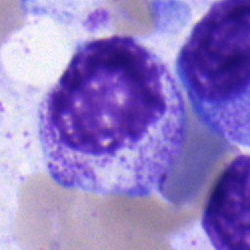 Specimen: bone marrow smear.
Cell type: metamyelocyte.
Lineage: myeloid.